Bone marrow aspirate smear — 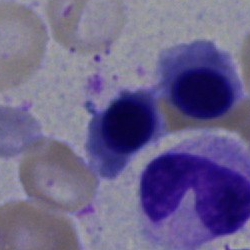

Morphology consistent with a normoblast.